Bone marrow smear — 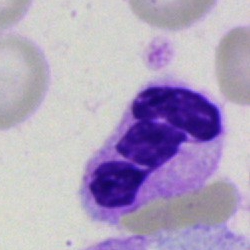
Morphology — segmented neutrophil.